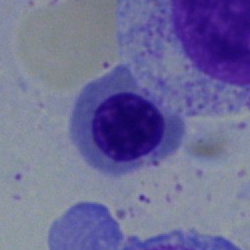

Classification = nucleated red blood cell.